Bone marrow aspirate smear.
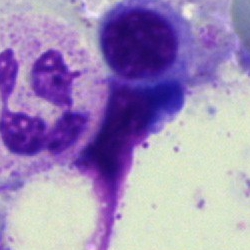
This is a nucleated red cell.